Field centered on one cell. Bone marrow aspirate smear — 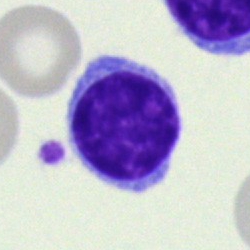This is a lymphocyte.